Peripheral blood film. Single-cell crop.
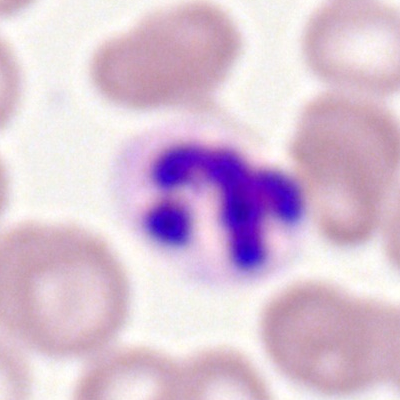Morphology consistent with a neutrophil (segmented).